Field centered on one cell. Bone marrow smear.
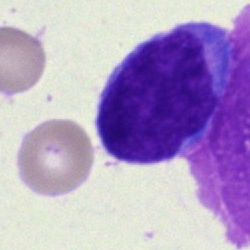

Cell type = lymphocyte.